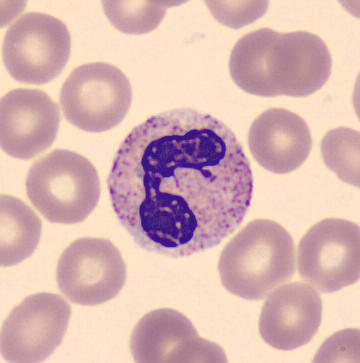Preparation: May-Grünwald-Giemsa-stained · peripheral blood film.
Cell = segmented neutrophil.